Bone marrow smear; 250×250: 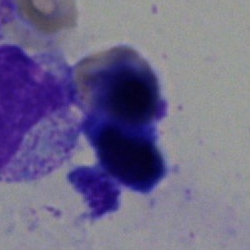

The cell shown is an artefact.